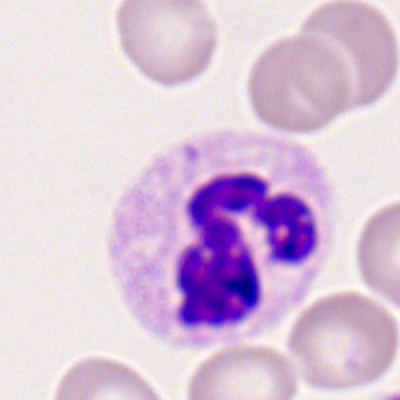
Peripheral blood smear showing a segmented neutrophil.